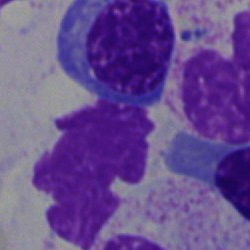Cell at the center identified as a normoblast.